Bone marrow aspirate smear
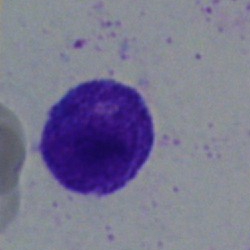
Myelocyte.